MGG-stained. Bone marrow smear. Cell of interest centered in the field.
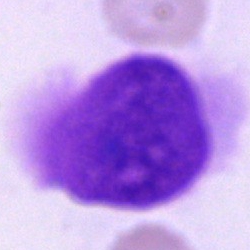

Morphological class — artefact.